Single-cell crop; bone marrow smear — 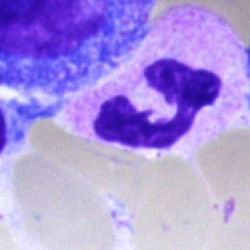Cell at the center identified as a neutrophil (segmented).